Cell of interest centered in the field; bone marrow aspirate smear:
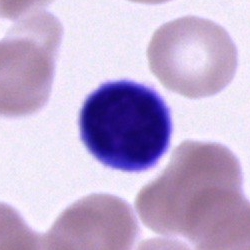Cell = lymphocyte.